Bone marrow aspirate smear:
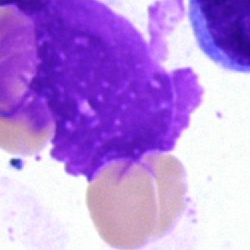

Morphology — artefact.